Bone marrow smear — 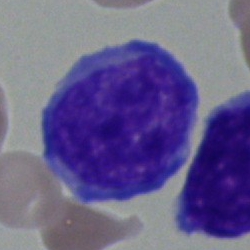
This is a blast cell.